Bone marrow smear · 40× objective, oil immersion:
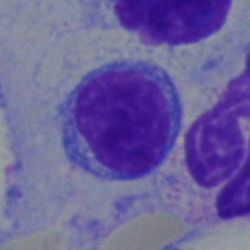
Cell at the center identified as a lymphocyte.